Bone marrow smear. Cell of interest centered in the field — 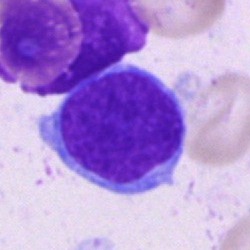
Blast cell.